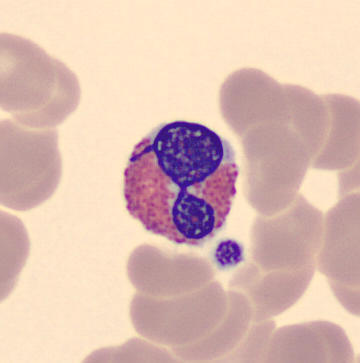 Impression — eosinophilic granulocyte.